Bone marrow smear · MGG-stained — 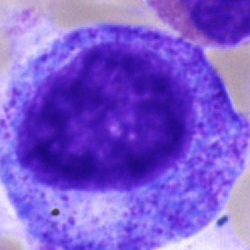Specimen: bone marrow smear.
Cell type: progranulocyte.
Lineage: myeloid.